Bone marrow smear; May-Grünwald-Giemsa/Pappenheim stain; image size 250×250:
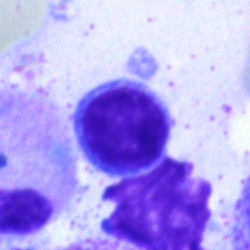
The classification is lymphocyte.